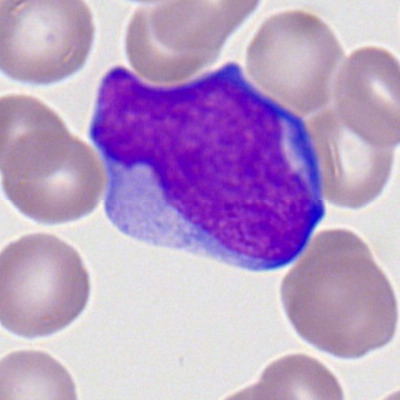
Morphological class: myeloblast.